Peripheral blood smear: 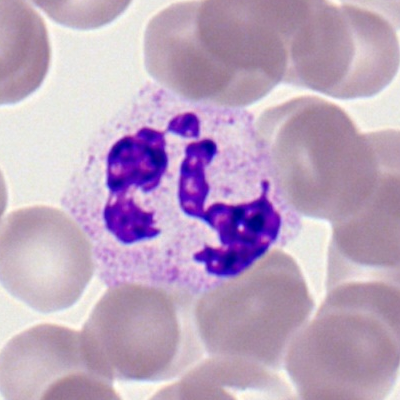
Cell at the center identified as a polymorphonuclear neutrophil.